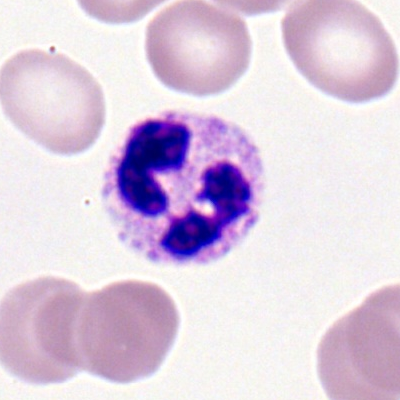Polymorphonuclear neutrophil.